40× oil immersion · bone marrow aspirate smear · May-Grünwald-Giemsa stain — 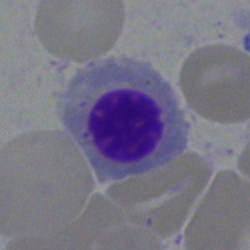
Morphology — nucleated red blood cell.